Bone marrow aspirate smear. 40× objective, oil immersion.
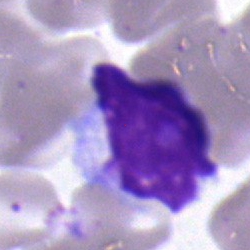

The cell is lymphocyte.